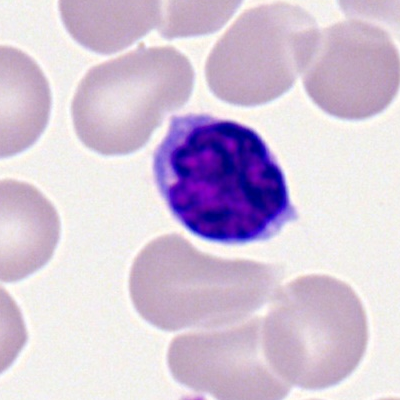
Cell at the center identified as a typical lymphocyte.